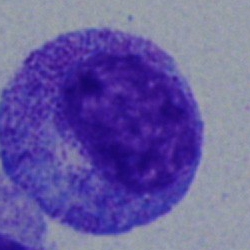Showing a progranulocyte.